250 by 250 pixels; 40× oil immersion; bone marrow aspirate smear.
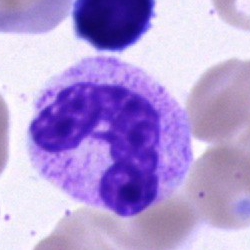
Showing a stab cell.